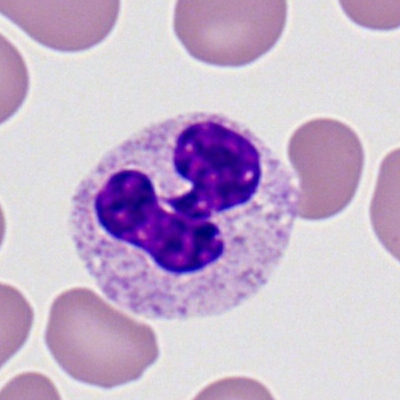Classification: neutrophil (segmented).